Bone marrow aspirate smear · brightfield, 40× oil-immersion objective · MGG-stained — 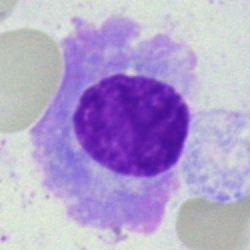 This is a plasmacyte.